Peripheral blood smear:
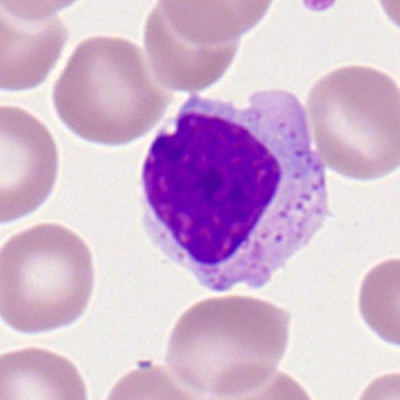Cell at the center identified as a lymphocyte.